Bone marrow smear.
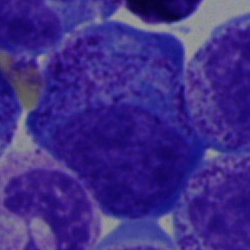 {"cell_type": "progranulocyte", "lineage": "myeloid"}